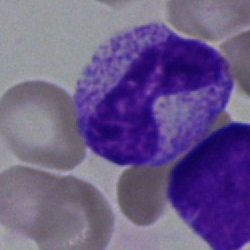 Specimen: bone marrow aspirate smear.
Morphological class: segmented neutrophil.
Lineage: myeloid.